Bone marrow aspirate smear:
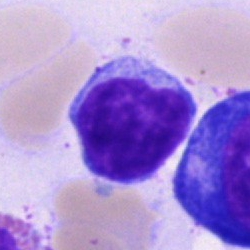
Q: Which cell type is shown here?
A: A lymphocyte.